Bone marrow smear. 250×250 px — 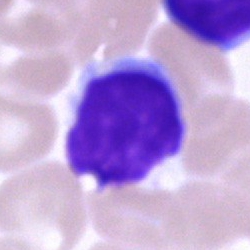
Cell — lymphocyte.